40× oil immersion; 250×250 px; bone marrow aspirate smear: 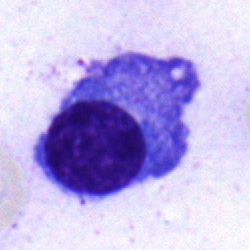
Specimen: bone marrow aspirate smear.
Classification: plasma cell.
Lineage: lymphoid.